Pappenheim-stained · cropped around one cell · bone marrow aspirate smear
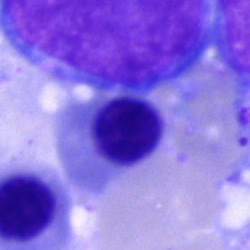
Q: What cell is this?
A: Erythroblast.